May-Grünwald-Giemsa stain · bone marrow smear — 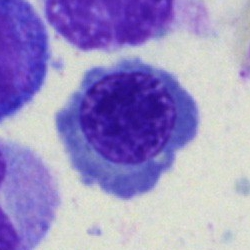
Specimen: bone marrow aspirate smear.
Morphological class: nucleated red cell.